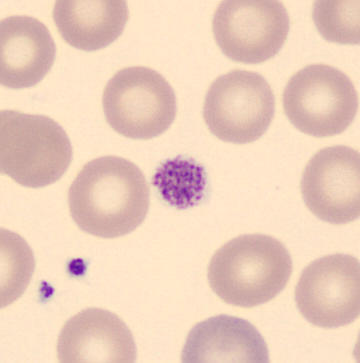 {"cell_type": "platelet (thrombocyte)"}